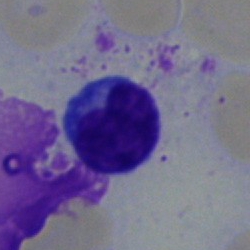 Q: Identify the cell.
A: It is a neutrophil (segmented).